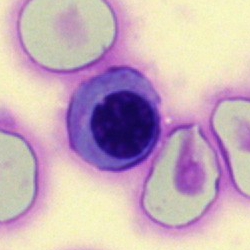
Classification: erythroblast.